Cropped around one cell; bone marrow smear
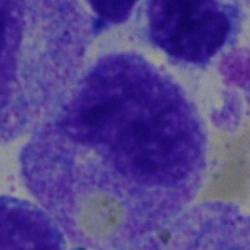

Classification: metamyelocyte.